Peripheral blood smear · field centered on one cell
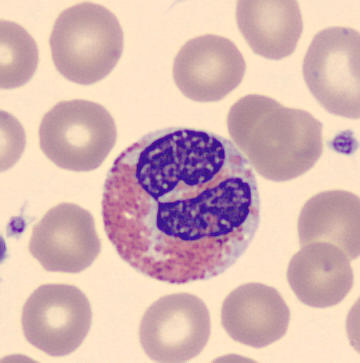
Showing an eosinophilic granulocyte.